Peripheral blood smear: 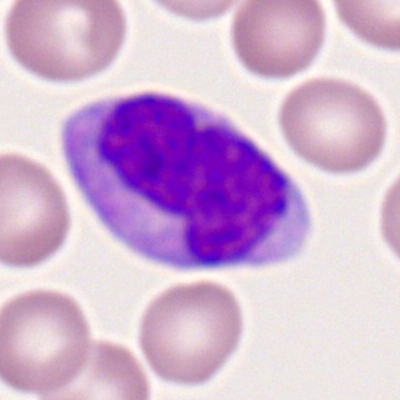Morphological class = monocyte.